Bone marrow aspirate smear:
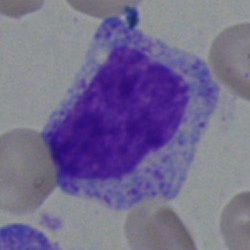
The cell shown is a myelocyte.